250×250 px; bone marrow smear
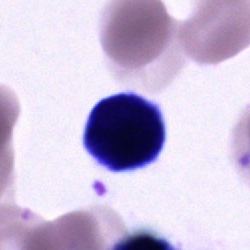
Specimen: bone marrow smear.
Cell type: unidentifiable cell.